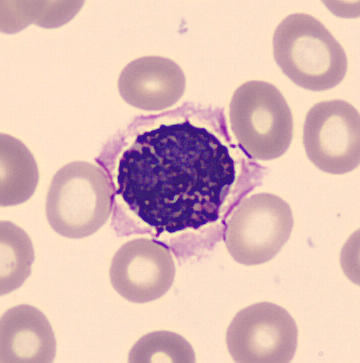 Acquisition: Peripheral blood smear; automated cell imaging (CellaVision DM96); image size 360×363.

Showing a basophil.